Bone marrow smear.
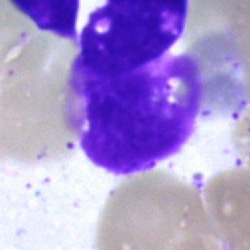Q: What is shown here?
A: It is an artefact.